Bone marrow smear: 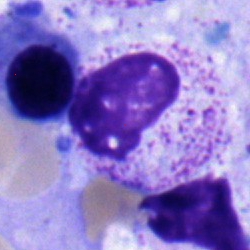
Q: Identify the cell.
A: It is a metamyelocyte.